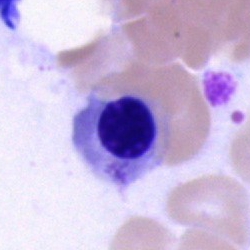
Bone marrow smear showing a nucleated red cell.